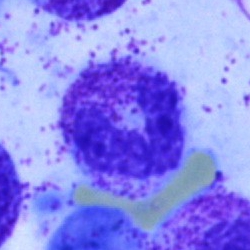

Morphological class — artifact.